Brightfield microscopy, 40× oil immersion; bone marrow smear.
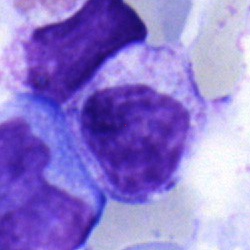 Morphological class: myelocyte.